40× oil immersion; bone marrow aspirate smear
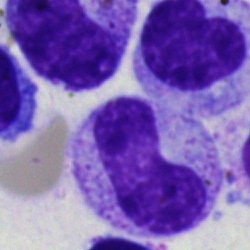 Showing a band neutrophil.